Bone marrow smear
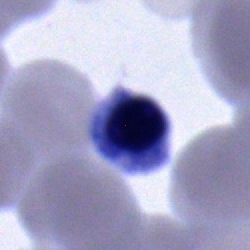Q: Identify the cell.
A: It is a nucleated red cell.